Bone marrow aspirate smear: 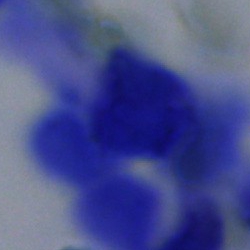Classification = artifact.